Bone marrow smear:
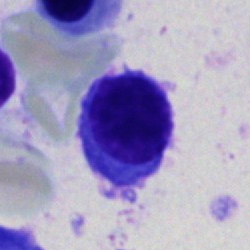 Q: What is shown here?
A: A plasmacyte.